Bone marrow smear: 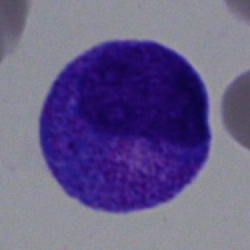 Cell at the center identified as a promyelocyte.